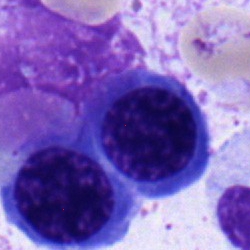Normoblast.